100× oil immersion, 14.14 px/µm · peripheral blood film: 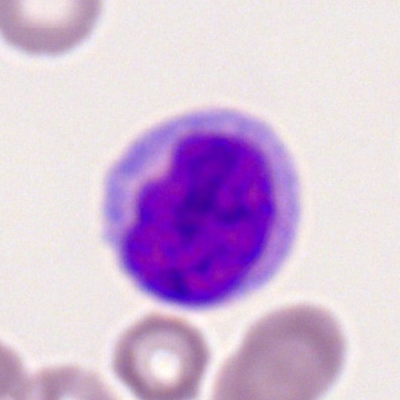
Impression — monocyte.